Bone marrow smear; image size 250×250:
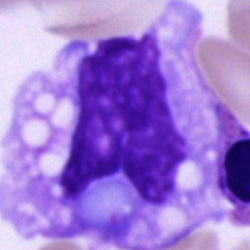 Impression → monocyte.